250×250 · bone marrow aspirate smear.
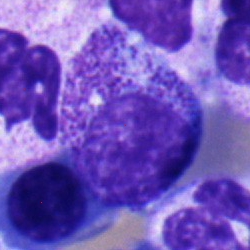

Q: What cell is this?
A: This is a myelocyte.